250×250 px; bone marrow smear; field centered on one cell — 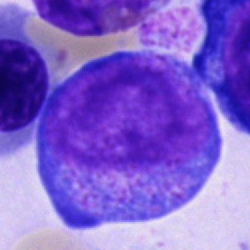 Progranulocyte.